40× oil immersion · single-cell crop · bone marrow aspirate smear.
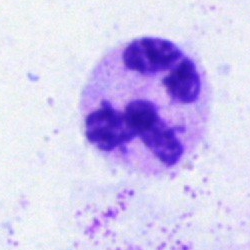

Cell = segmented neutrophil.